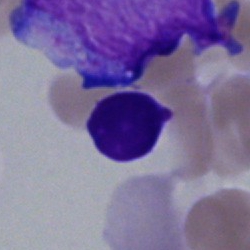
The cell shown is a lymphocyte.